Brightfield, 40× oil-immersion objective; MGG-stained; bone marrow smear.
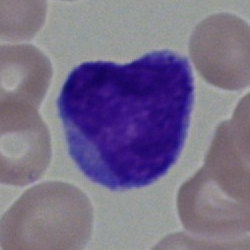
Morphological class = blast.